250×250 px. Bone marrow aspirate smear
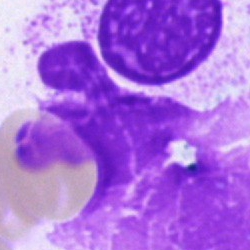
This is an artefact.